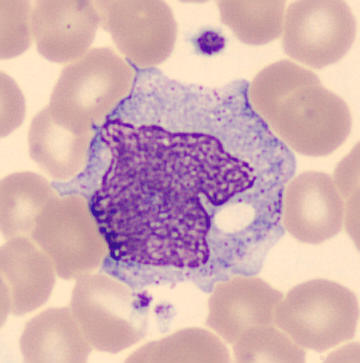
Cell type = monocyte.